Bone marrow aspirate smear.
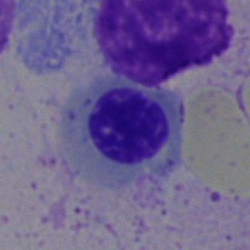 Cell type — normoblast.